Bone marrow smear
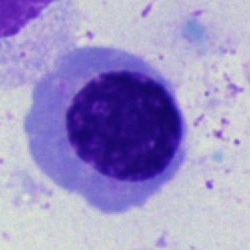Specimen: bone marrow smear.
Classification: normoblast.
Lineage: erythroid.